Bone marrow aspirate smear:
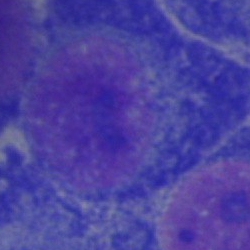

This is a plasma cell.